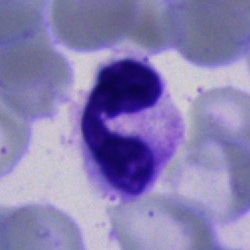

{"cell_type": "segmented neutrophil"}